Pappenheim-stained. Bone marrow aspirate smear.
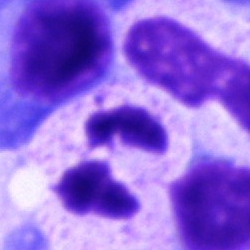

This is a polymorphonuclear neutrophil.